Bone marrow smear: 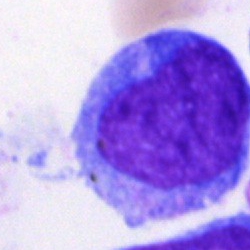
Q: Which cell type is shown here?
A: A blast.